Bone marrow smear: 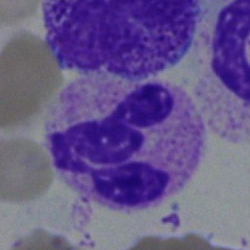
Morphological class: polymorphonuclear neutrophil.